Bone marrow smear.
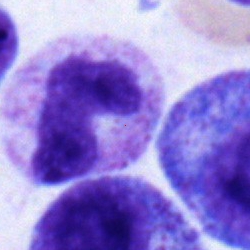 Cell at the center identified as a band neutrophil.